Bone marrow aspirate smear — 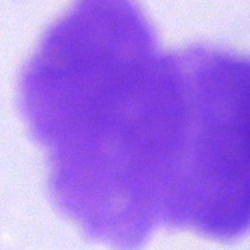
Cell type: artifact.